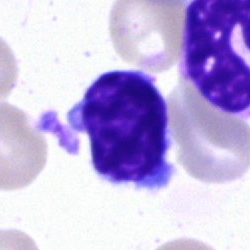

Specimen: bone marrow smear.
Classification: lymphocyte.